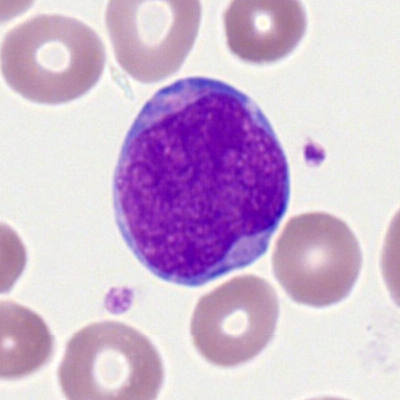

Morphology — myeloid blast.